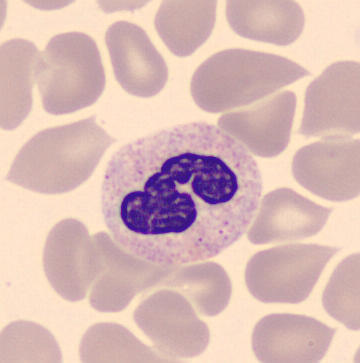 Preparation: Peripheral blood smear.

Morphology — neutrophil (band).